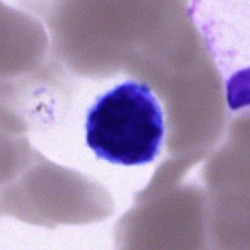

The cell type is lymphocyte.